250 by 250 pixels; 40× oil immersion; bone marrow aspirate smear:
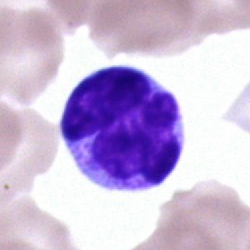Q: Which cell type is shown here?
A: This is a lymphocyte.